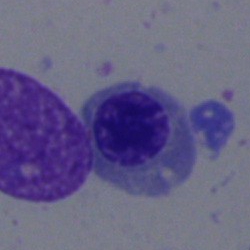 {"cell_type": "normoblast"}